Image size 250×250; bone marrow smear.
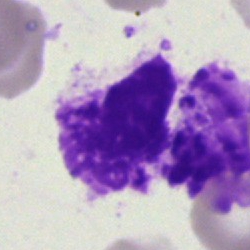
An artifact.